Brightfield, 40× oil-immersion objective. Bone marrow aspirate smear:
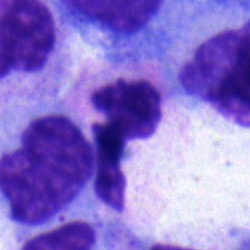 Cell at the center identified as a neutrophil (segmented).